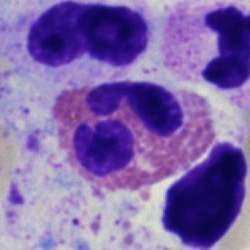
Q: What type of cell is this?
A: This is an eosinophilic granulocyte.